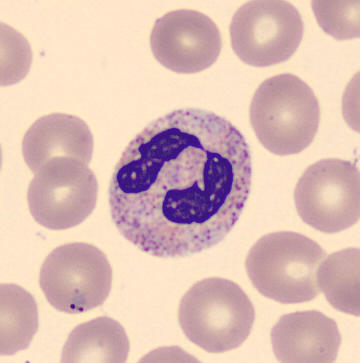
CellaVision DM96 digital cell image; peripheral blood smear. The cell shown is a neutrophil (segmented).